Peripheral blood film · Romanowsky-stained
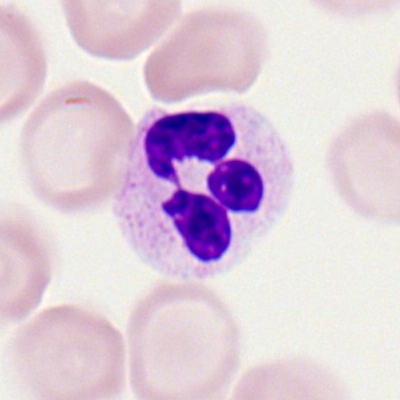 Segmented neutrophil.